Bone marrow aspirate smear.
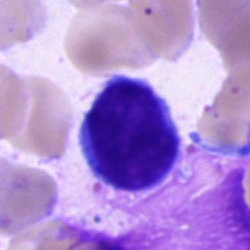 Cell at the center identified as a lymphocyte.